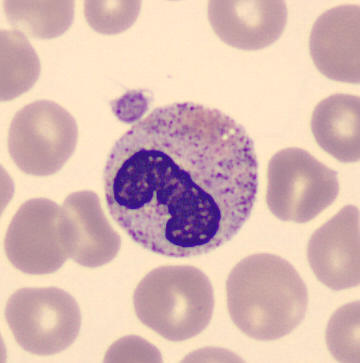
Peripheral blood smear showing a band neutrophil.